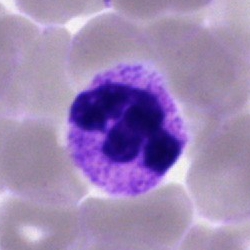

The classification is neutrophil (segmented).